Peripheral blood smear: 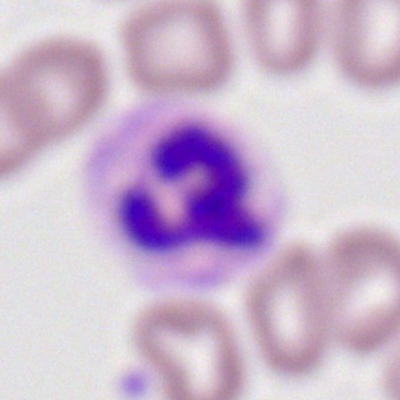

{"cell_type": "polymorphonuclear neutrophil", "lineage": "myeloid"}